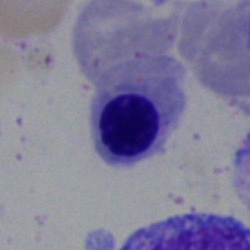
{"cell_type": "erythroblast", "lineage": "erythroid"}